Bone marrow smear: 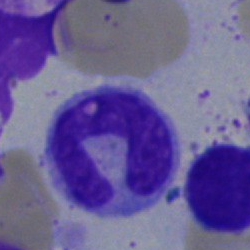
Classification = monocyte.